Bone marrow smear: 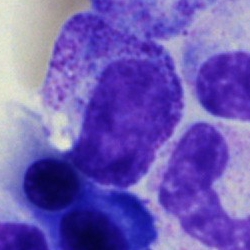Cell = myelocyte.